Brightfield microscopy, 40× oil immersion; bone marrow aspirate smear; cropped around one cell — 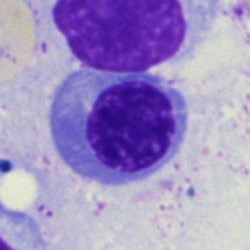

The cell shown is an erythroblast.